Bone marrow smear. Brightfield, 40× oil-immersion objective. Single-cell crop:
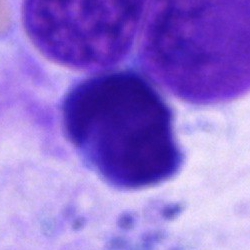This is an unidentifiable cell.